Bone marrow smear. Brightfield microscopy, 40× oil immersion
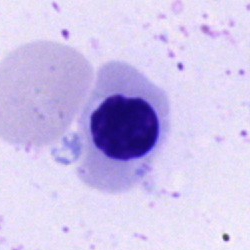

This is a normoblast.